Bone marrow aspirate smear. Pappenheim-stained. 250×250 px:
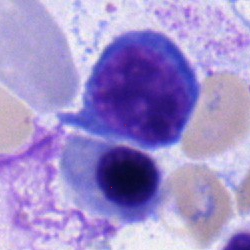Q: Identify the cell.
A: This is a nucleated red blood cell.